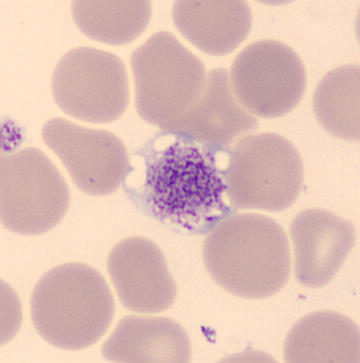 Peripheral blood film; imaged on a CellaVision DM96 analyser; image size 360×363.
Q: What is shown here?
A: This is a platelet (thrombocyte).